MGG-stained · bone marrow aspirate smear — 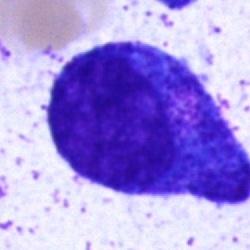

Showing a promyelocyte.